Field centered on one cell · 40× objective, oil immersion · bone marrow smear — 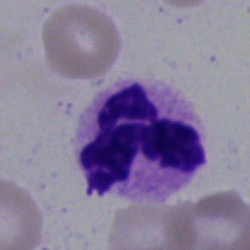
This is a segmented neutrophil.